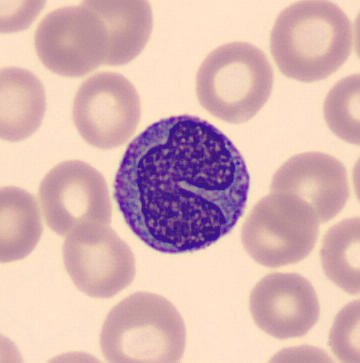

Q: What is shown here?
A: A monocyte.